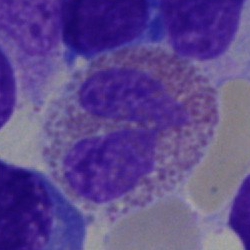

This is an eosinophilic granulocyte.